Bone marrow smear; brightfield microscopy, 40× oil immersion; single-cell crop — 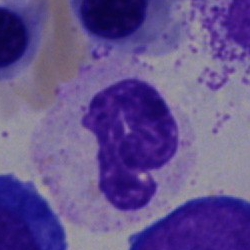
Showing a neutrophil (segmented).